Bone marrow smear
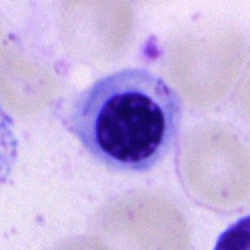
Nucleated red blood cell.